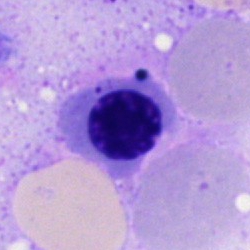 The cell is erythroblast.